250×250 px. MGG-stained. Bone marrow aspirate smear
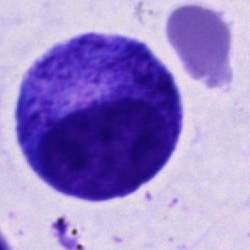 {"cell_type": "progranulocyte", "lineage": "myeloid"}